Bone marrow smear — 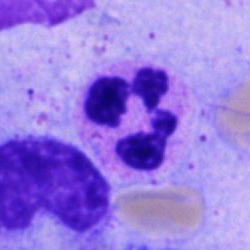
Impression — segmented neutrophil.